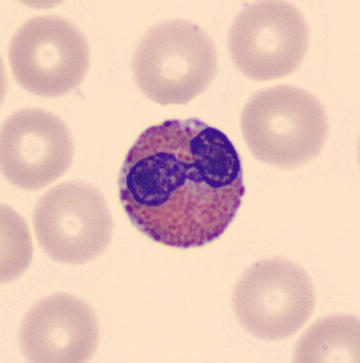

Peripheral blood smear. Cell type: eosinophilic granulocyte.